Bone marrow aspirate smear; cell of interest centered in the field; 40× oil immersion
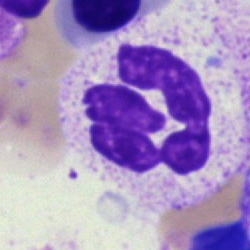Cell at the center identified as a segmented neutrophil.